Peripheral blood film
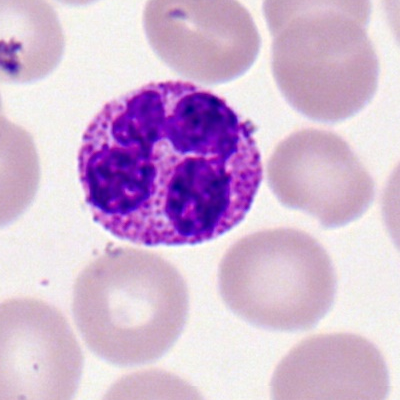Cell type = eosinophil.